Peripheral blood film.
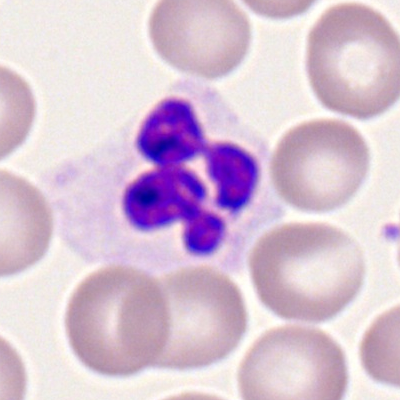 Cell at the center identified as a segmented neutrophil.